Bone marrow aspirate smear. May-Grünwald-Giemsa/Pappenheim stain — 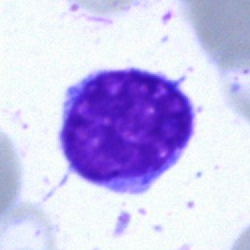
Cell type — artefact.